Bone marrow smear; 250×250; brightfield microscopy, 40× oil immersion
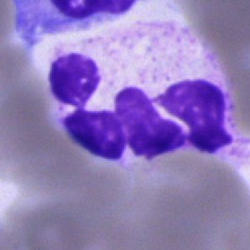 Specimen: bone marrow aspirate smear.
Cell: polymorphonuclear neutrophil.
Lineage: myeloid.